Bone marrow smear — 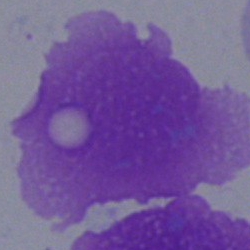
An artifact.